Bone marrow smear: 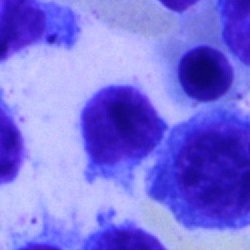

Cell type — lymphocyte.